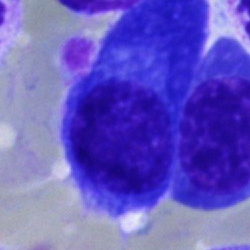 {"cell_type": "plasma cell", "lineage": "lymphoid"}